40× oil immersion · bone marrow smear
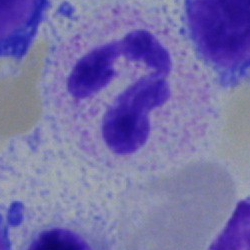
A neutrophil (segmented).